Bone marrow aspirate smear — 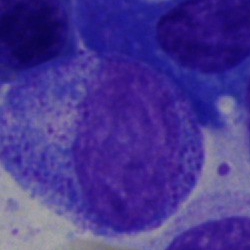
{"cell_type": "progranulocyte"}